Bone marrow smear · field centered on one cell:
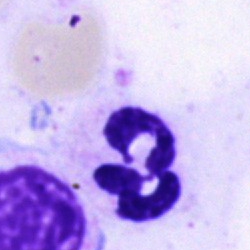A segmented neutrophil.